Bone marrow aspirate smear:
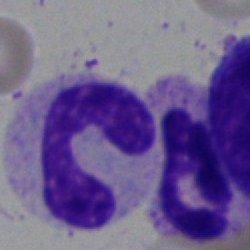Showing a segmented neutrophil.